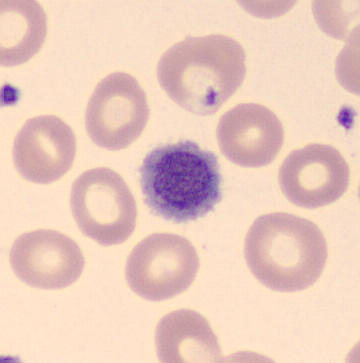
The cell type is platelet (thrombocyte).

Acquisition: CellaVision DM96 · peripheral blood film.